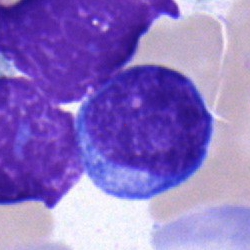
Morphology consistent with a blast cell.